Bone marrow smear. 250×250.
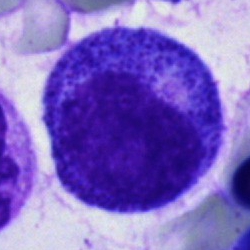
Showing a promyelocyte.